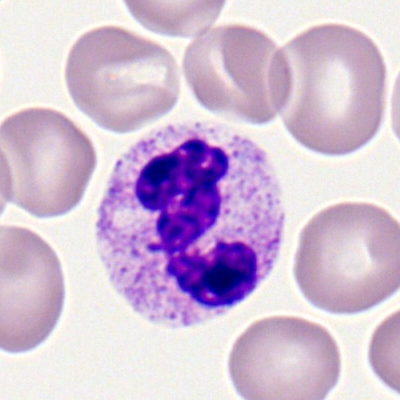 Cell at the center identified as a segmented neutrophil.